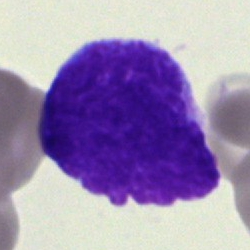

Single-cell crop from a bone marrow smear: artifact.